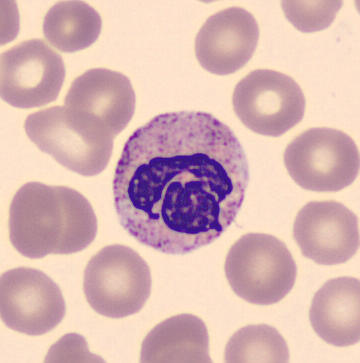

Segmented neutrophil.

Acquisition: Peripheral blood smear; automated cell imaging (CellaVision DM96).